Romanowsky-stained · 100× oil immersion · peripheral blood smear — 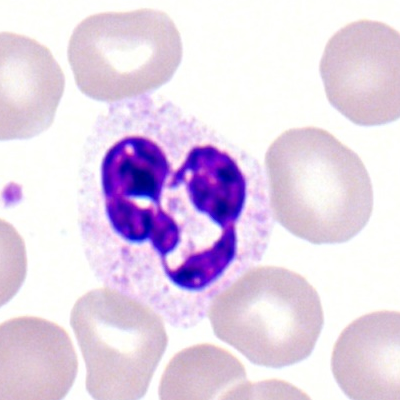

Specimen: peripheral blood film.
Classification: neutrophil (segmented).
Lineage: myeloid.